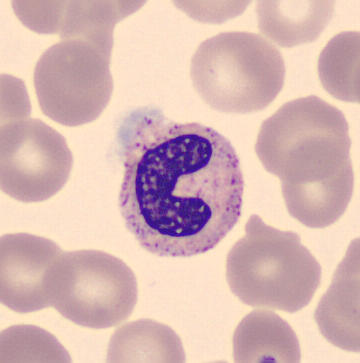
Q: What is this?
A: Neutrophil (band). Image: Peripheral blood smear.